Bone marrow smear · 250 by 250 pixels · May-Grünwald-Giemsa/Pappenheim stain.
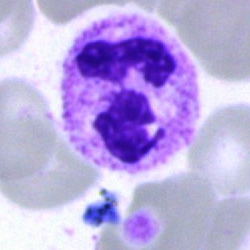 Q: What is shown here?
A: Segmented neutrophil.